Romanowsky stain · 400 by 400 pixels · peripheral blood smear:
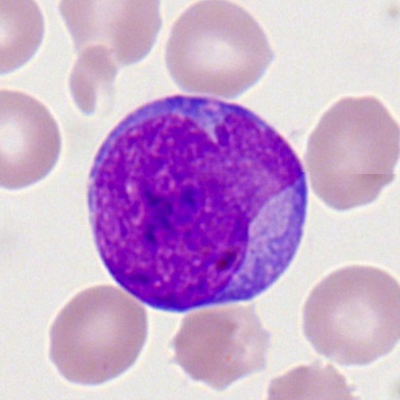
Cell — myeloid blast.